Bone marrow smear:
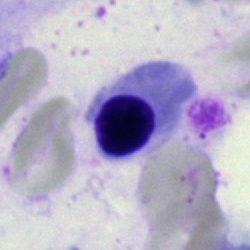
The cell is normoblast.